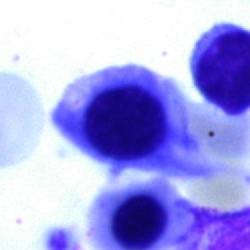
{"cell_type": "nucleated red blood cell", "lineage": "erythroid"}